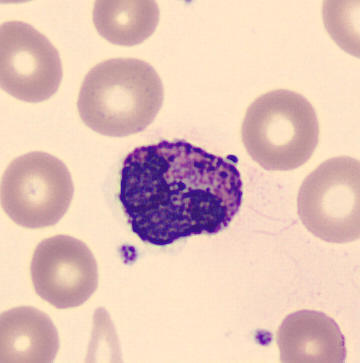Preparation: MGG-stained. Peripheral blood smear.

Morphological class = basophilic granulocyte.